Peripheral blood smear: 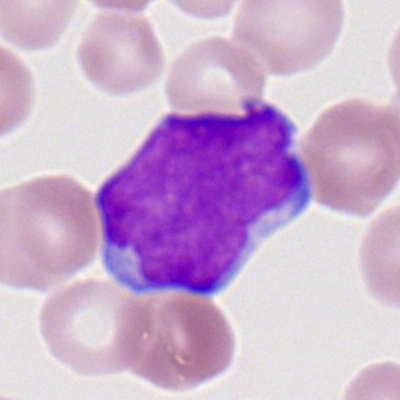Classification: myeloid blast.